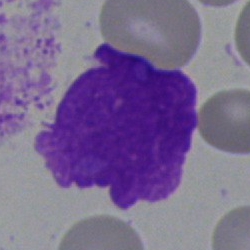
Specimen: bone marrow aspirate smear.
Cell: artifact.